Bone marrow smear: 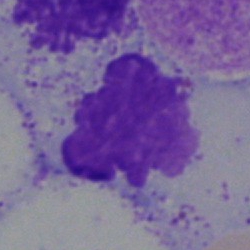

Showing an artifact.